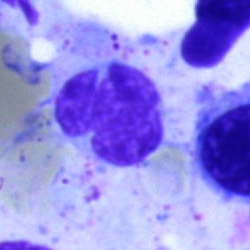
{"cell_type": "artifact"}